250×250. Bone marrow aspirate smear. Cropped around one cell — 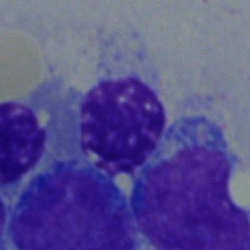Cell = normoblast.